Bone marrow smear: 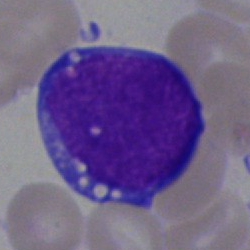
Blast cell.